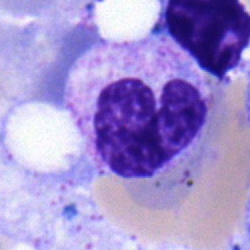 Cell type = band-form neutrophil.